Bone marrow aspirate smear · 250×250 px:
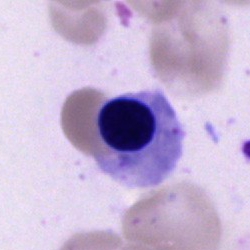 The morphological class is erythroblast.